Peripheral blood film: 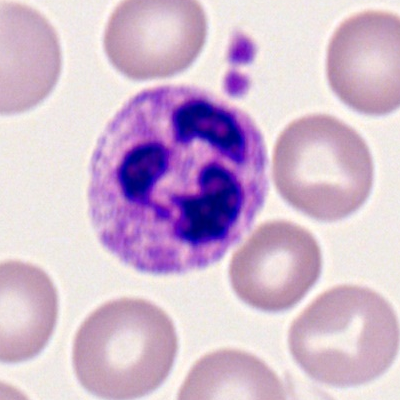 Neutrophil (segmented).